Bone marrow aspirate smear: 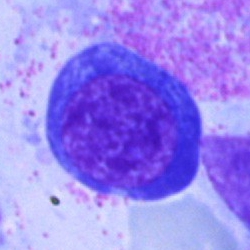
This is a nucleated red cell.